Bone marrow aspirate smear: 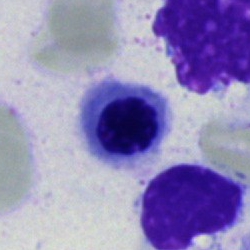 Specimen: bone marrow aspirate smear.
Classification: nucleated red blood cell.
Lineage: erythroid.